MGG-stained. Bone marrow smear — 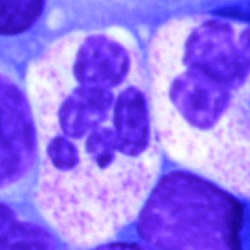
Cell at the center identified as a segmented neutrophil.